Bone marrow smear.
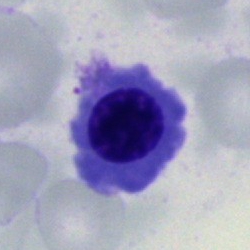Showing a nucleated red cell.